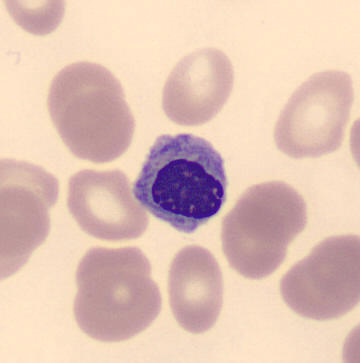
Specimen: peripheral blood film.
Morphological class: erythroblast.
Lineage: erythroid.